Bone marrow aspirate smear · cropped around one cell
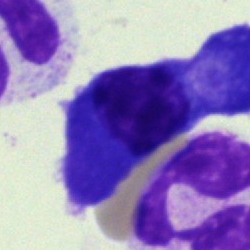Morphology consistent with a plasma cell.